Bone marrow smear.
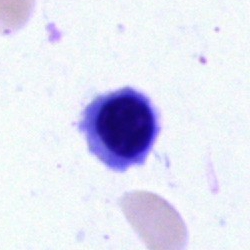
Q: What type of cell is this?
A: Erythroblast.